Single-cell crop. Bone marrow smear — 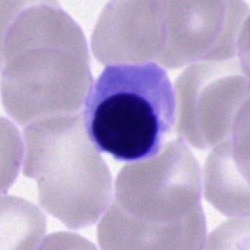This is a nucleated red blood cell.